Bone marrow smear
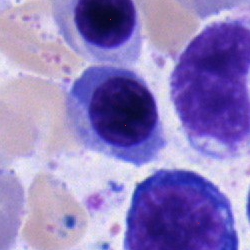 Classification: normoblast.